May-Grünwald-Giemsa stain; brightfield microscopy, 40× oil immersion; bone marrow aspirate smear
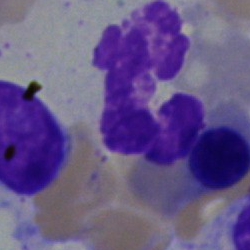

Cell at the center identified as a neutrophil (segmented).